40× objective, oil immersion · bone marrow aspirate smear · 250 by 250 pixels
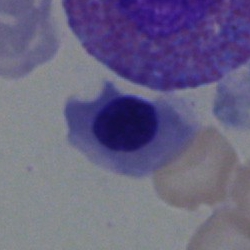Morphology consistent with an erythroblast.